Bone marrow aspirate smear · MGG-stained · 250×250 px:
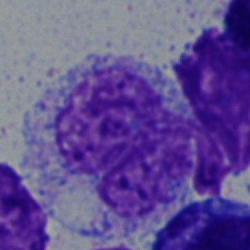
Showing a monocyte.